Bone marrow smear — 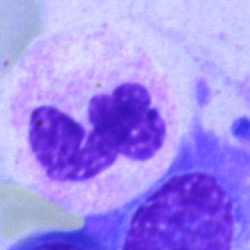

Showing a polymorphonuclear neutrophil.